Bone marrow aspirate smear:
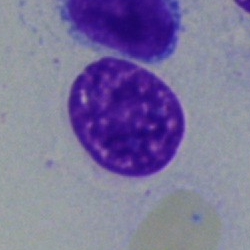Morphology consistent with an artifact.